Bone marrow aspirate smear. 250×250:
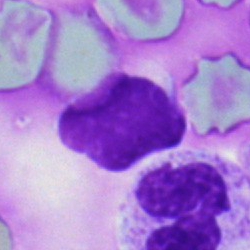
Q: What is shown here?
A: Artefact.